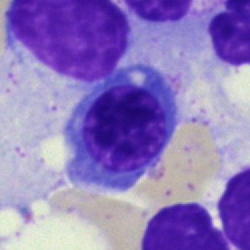
Bone marrow aspirate smear, cell at the center — nucleated red blood cell.